Bone marrow smear — 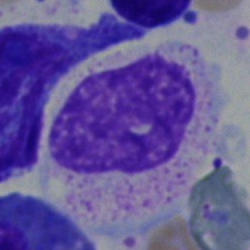
A myelocyte.